Field centered on one cell · 250×250 · bone marrow smear:
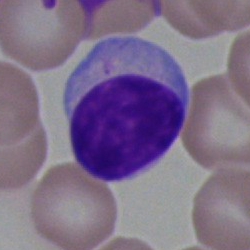 Morphology — lymphocyte.